Peripheral blood smear; imaged on a CellaVision DM96 analyser
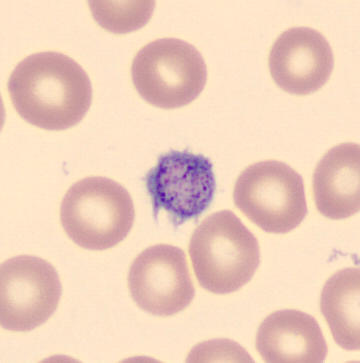Cell type — platelet (thrombocyte).